Bone marrow smear; image size 250×250.
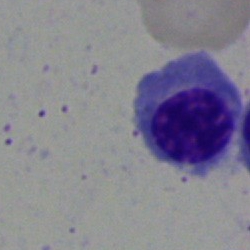Cell at the center identified as a normoblast.